Peripheral blood film
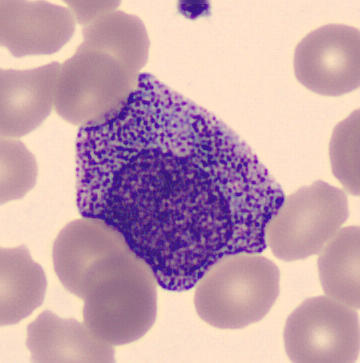
Cell type — progranulocyte.